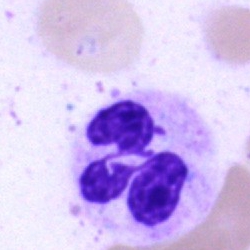 The cell shown is a polymorphonuclear neutrophil.